Pappenheim-stained. Image size 250×250. Bone marrow aspirate smear.
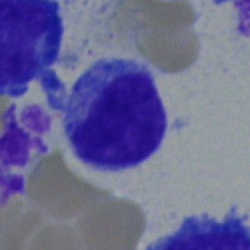

Showing a lymphocyte.